Bone marrow aspirate smear. 40× oil immersion. Cell of interest centered in the field:
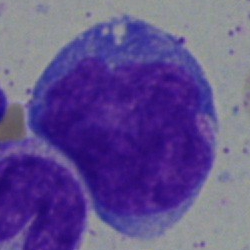 Q: What is the morphological classification of this cell?
A: This is a blast.